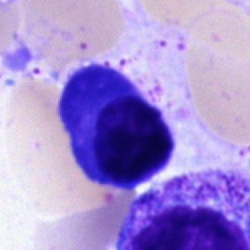
Specimen: bone marrow aspirate smear.
Morphological class: plasma cell.